Peripheral blood smear — 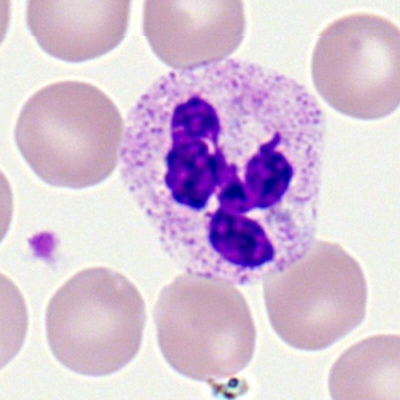Morphological class — segmented neutrophil.